Bone marrow smear: 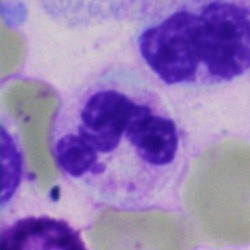

Specimen: bone marrow smear.
Cell: neutrophil (segmented).
Lineage: myeloid.